Bone marrow aspirate smear. Cropped around one cell
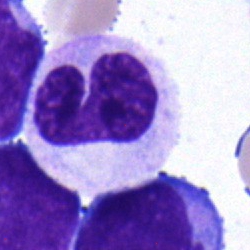
The morphological class is stab cell.